Bone marrow smear
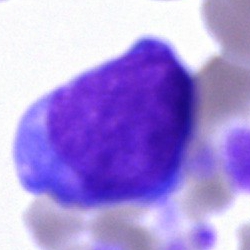 Blast cell.